Bone marrow aspirate smear; brightfield microscopy, 40× oil immersion — 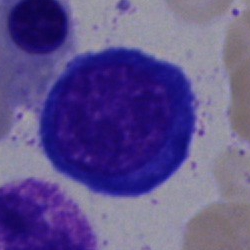 This is a nucleated red blood cell.